Bone marrow aspirate smear
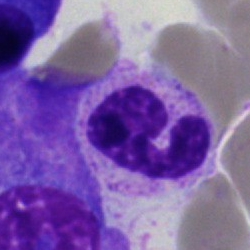 Cell at the center identified as a polymorphonuclear neutrophil.